Bone marrow smear — 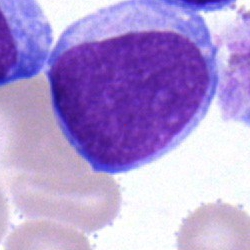 Specimen: bone marrow smear.
Cell type: blast cell.